Bone marrow smear.
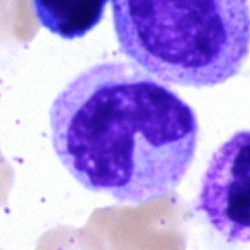 A neutrophil (band).